100× oil immersion, 14.14 px/µm · peripheral blood film: 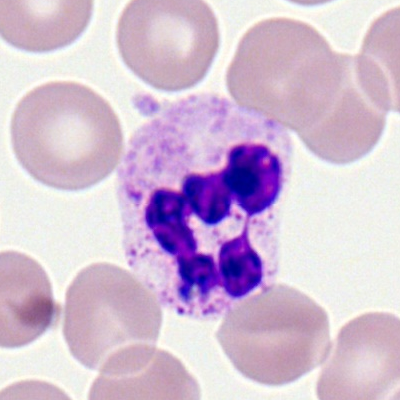

{"cell_type": "segmented neutrophil", "lineage": "myeloid"}